Bone marrow smear — 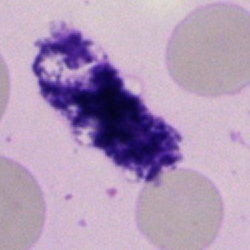 Specimen: bone marrow aspirate smear.
Cell: artefact.